Bone marrow aspirate smear; Pappenheim-stained; 250×250 px:
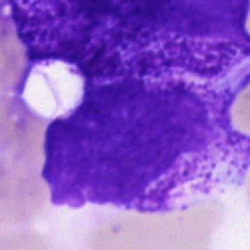

Specimen: bone marrow smear.
Classification: artifact.